Single-cell crop; bone marrow smear — 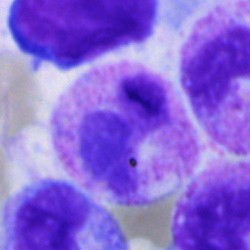

Classification — neutrophil (segmented).